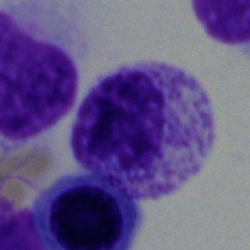 Single-cell crop from a bone marrow smear: myelocyte.